Bone marrow aspirate smear; MGG-stained: 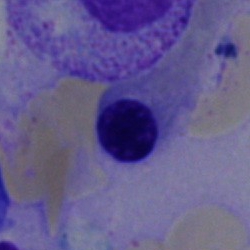 Specimen: bone marrow smear.
Classification: nucleated red blood cell.
Lineage: erythroid.